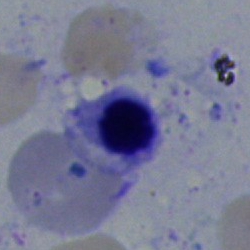Specimen: bone marrow aspirate smear.
Cell: normoblast.
Lineage: erythroid.